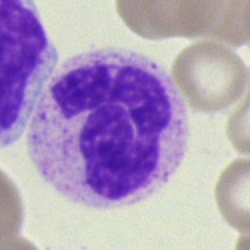

The cell type is polymorphonuclear neutrophil.